Bone marrow aspirate smear.
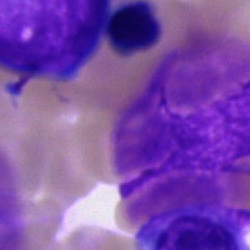{"cell_type": "artifact"}